Peripheral blood film.
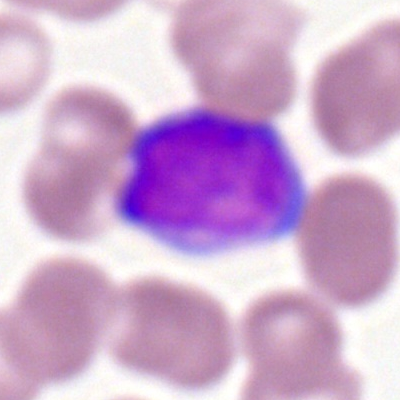

Morphological class = myeloid blast.